Bone marrow smear — 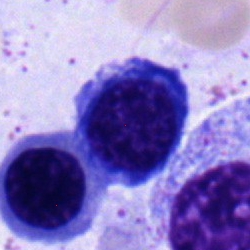
Q: What cell is this?
A: A nucleated red blood cell.